May-Grünwald-Giemsa stain · bone marrow aspirate smear: 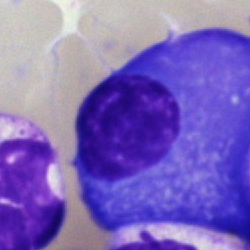

Cell: plasma cell.